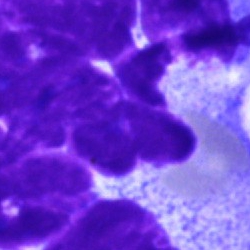
Artefact.